Bone marrow aspirate smear. 250×250 px. Field centered on one cell
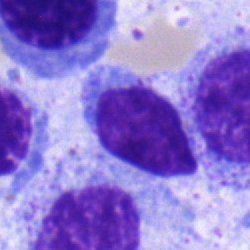

Cell at the center identified as a lymphocyte.